May-Grünwald-Giemsa stain. 40× objective, oil immersion. Bone marrow aspirate smear — 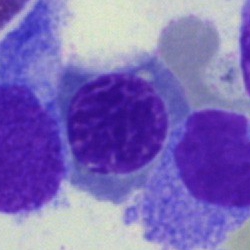Q: What is the morphological classification of this cell?
A: This is an erythroblast.